Bone marrow smear.
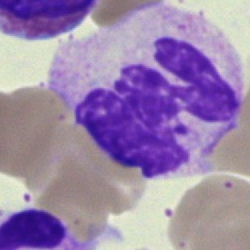 Classification = neutrophil (segmented).